Bone marrow smear — 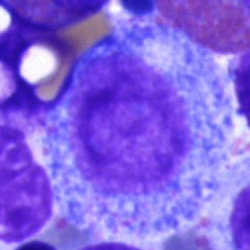
Showing a promyelocyte.